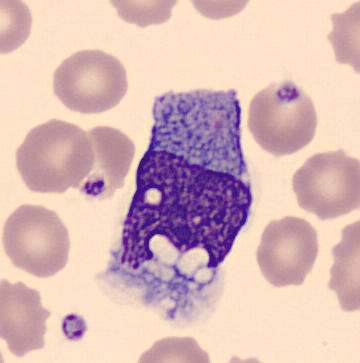
Classification = monocyte. Preparation: Peripheral blood film.